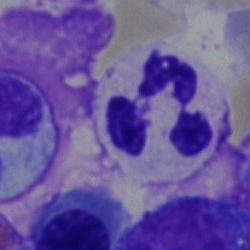The cell shown is a segmented neutrophil.